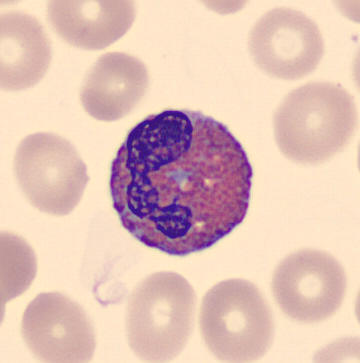Morphology consistent with an eosinophilic granulocyte.
Image: Peripheral blood smear · May Grünwald-Giemsa stain.